250 by 250 pixels. Cell of interest centered in the field. Bone marrow smear
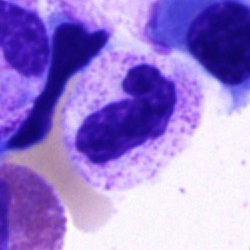The cell shown is a polymorphonuclear neutrophil.